Bone marrow aspirate smear.
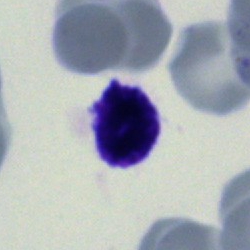Cell = unidentifiable cell.